Bone marrow smear.
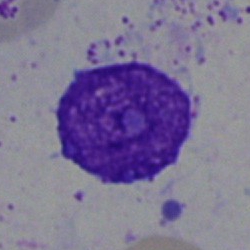
The cell shown is an artifact.